Bone marrow smear
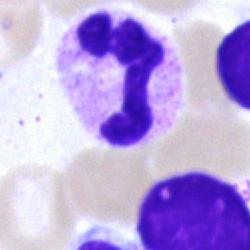Specimen: bone marrow aspirate smear.
Cell: neutrophil (segmented).
Lineage: myeloid.